Bone marrow smear.
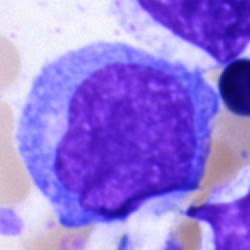

Morphology consistent with a blast.